Bone marrow aspirate smear. 250×250 px.
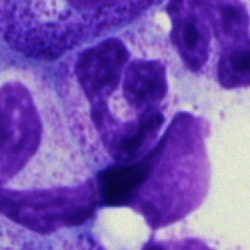
{"cell_type": "segmented neutrophil"}